Peripheral blood film — 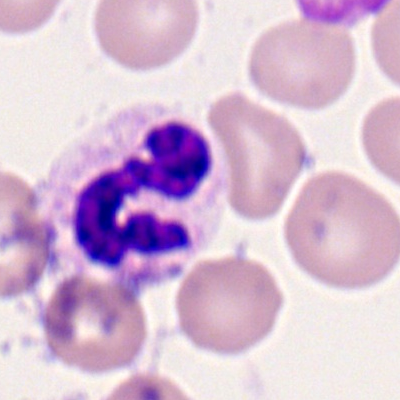

Cell — polymorphonuclear neutrophil.